May-Grünwald-Giemsa/Pappenheim stain. Bone marrow smear: 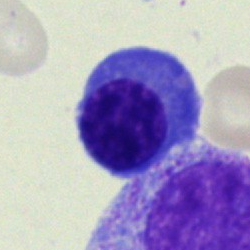 Morphological class — nucleated red blood cell.